Bone marrow smear: 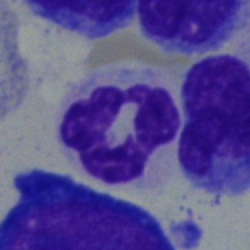 The cell shown is a neutrophil (segmented).